Bone marrow smear: 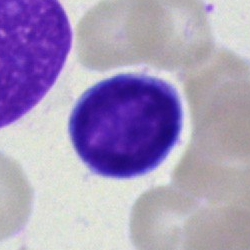

The morphological class is lymphocyte.